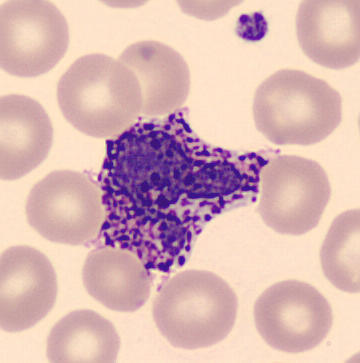
Q: Which cell type is shown here?
A: A basophilic granulocyte.

Image: CellaVision DM96 digital cell image. Peripheral blood smear.